250×250; bone marrow aspirate smear; 40× oil immersion:
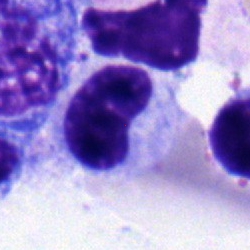Cell at the center identified as a band-form neutrophil.